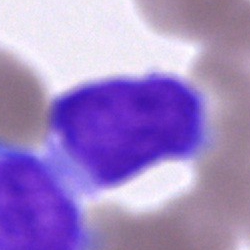 Impression — blast.